May-Grünwald-Giemsa/Pappenheim stain; 250×250 px; bone marrow smear: 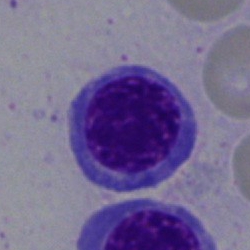
The classification is nucleated red cell.